Bone marrow aspirate smear: 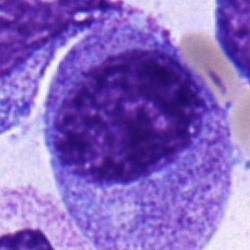
Q: What is shown here?
A: This is a myelocyte.